Peripheral blood film:
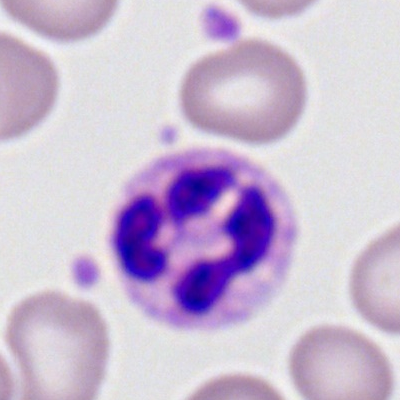

Specimen: peripheral blood film.
Classification: polymorphonuclear neutrophil.
Lineage: myeloid.